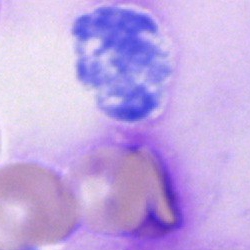

Cell type — artifact.